Bone marrow aspirate smear — 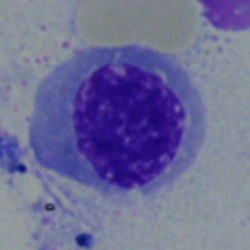
Specimen: bone marrow aspirate smear.
Morphological class: nucleated red blood cell.
Lineage: erythroid.